MGG-stained · bone marrow smear:
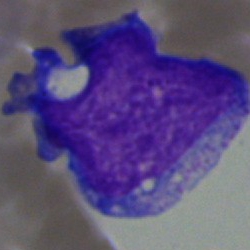
Q: What is shown here?
A: Basophilic granulocyte.